Bone marrow aspirate smear
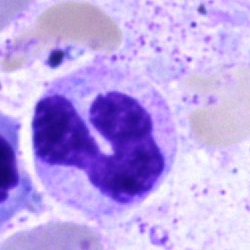 Morphology consistent with a stab cell.